Bone marrow aspirate smear: 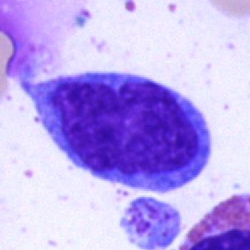Morphology — monocyte.